Bone marrow aspirate smear — 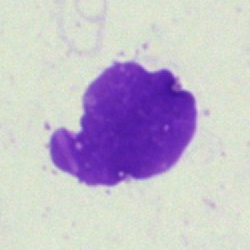Cell = artifact.